MGG-stained. Field centered on one cell. Bone marrow aspirate smear:
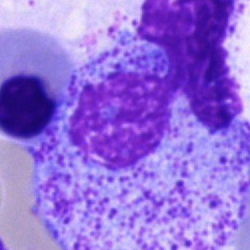 Cell type — progranulocyte.